Bone marrow aspirate smear. Cropped around one cell:
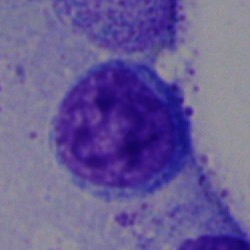Q: What type of cell is this?
A: A lymphocyte.